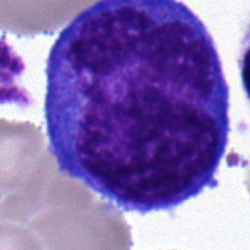Morphology consistent with a promyelocyte.